40× objective, oil immersion · MGG-stained · bone marrow aspirate smear
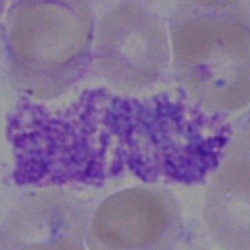Morphology consistent with an artefact.